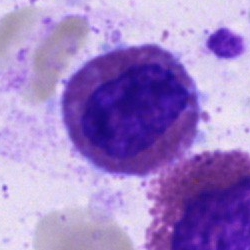

Classification = eosinophilic granulocyte.